Bone marrow smear; 250 by 250 pixels
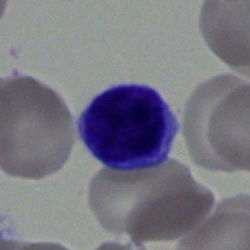 Lymphocyte.